Bone marrow smear — 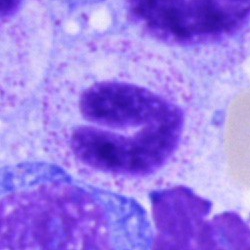Cell at the center identified as a band neutrophil.